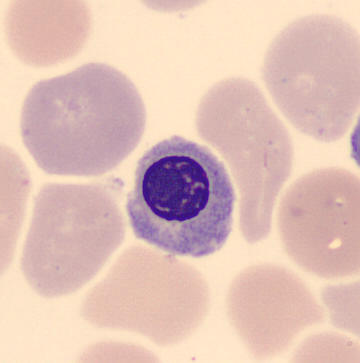 Specimen: peripheral blood smear.
Cell: normoblast.
Lineage: erythroid.